Peripheral blood film — 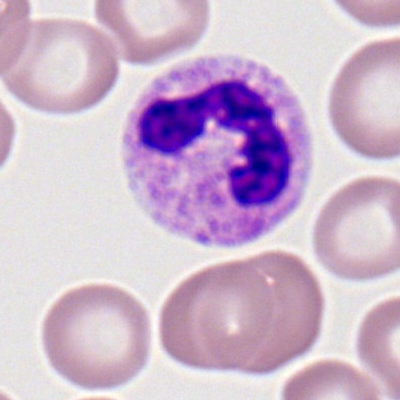
Q: What cell is this?
A: This is a neutrophil (segmented).